Image size 250×250. Bone marrow smear: 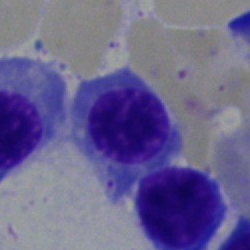

Morphological class — normoblast.